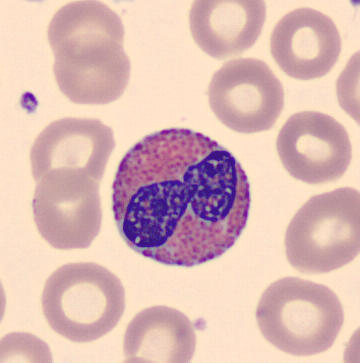
Cell type: eosinophil.

Peripheral blood film · May-Grünwald-Giemsa-stained.